Bone marrow aspirate smear.
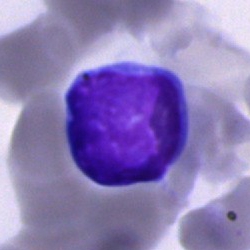The cell shown is a lymphocyte.